Brightfield microscopy, 40× oil immersion · bone marrow smear.
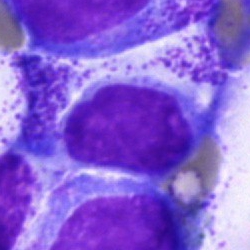 This is a blast cell.